Bone marrow smear; single-cell crop; 250×250.
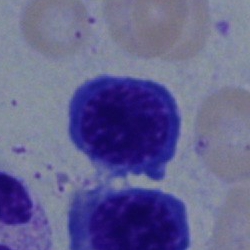
{"cell_type": "nucleated red blood cell"}